Bone marrow smear:
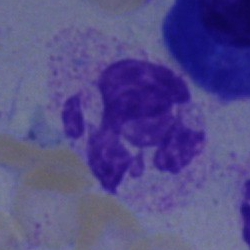
Specimen: bone marrow aspirate smear.
Cell type: polymorphonuclear neutrophil.
Lineage: myeloid.